Bone marrow aspirate smear · single-cell crop — 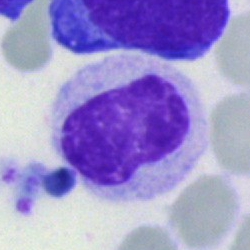Band neutrophil.